Cell of interest centered in the field. Bone marrow aspirate smear.
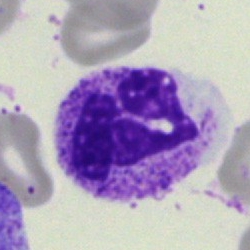
Classification — polymorphonuclear neutrophil.